Bone marrow aspirate smear: 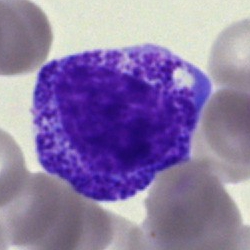Morphology — myelocyte.